Bone marrow smear:
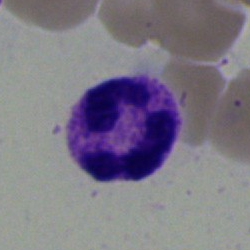
Specimen: bone marrow smear.
Cell type: neutrophil (segmented).
Lineage: myeloid.